Brightfield, 40× oil-immersion objective · bone marrow smear
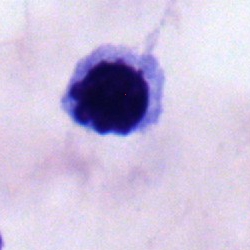 {"cell_type": "erythroblast", "lineage": "erythroid"}